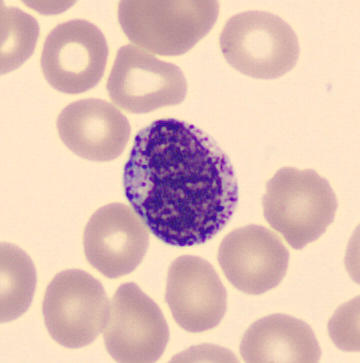Specimen: peripheral blood film.
Classification: metamyelocyte.
Lineage: myeloid.